Bone marrow aspirate smear:
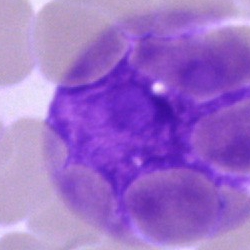
Impression — artefact.